Bone marrow smear; field centered on one cell; image size 250×250
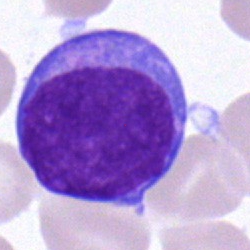 Blast.